Peripheral blood smear: 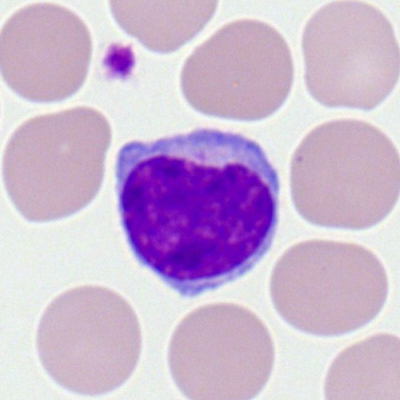Q: What type of cell is this?
A: A typical lymphocyte.